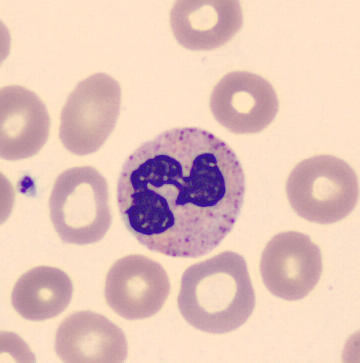 The morphological class is neutrophil (segmented).
May Grünwald-Giemsa stain. Peripheral blood film.